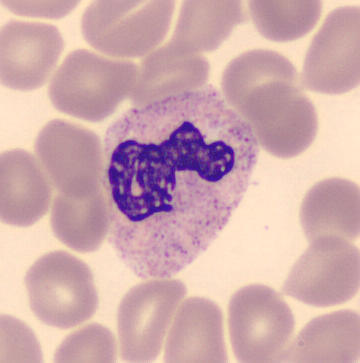
Q: Which cell type is shown here?
A: It is a neutrophil (segmented).